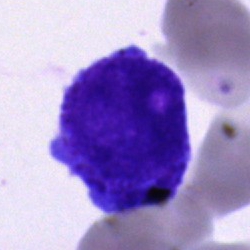Impression — blast cell.